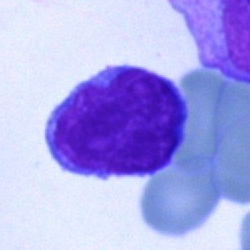Impression → lymphocyte.